May-Grünwald-Giemsa/Pappenheim stain · bone marrow aspirate smear · 40× oil immersion: 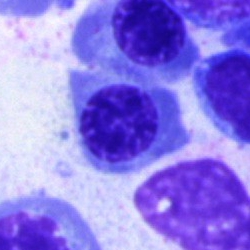

Q: What is the morphological classification of this cell?
A: It is a nucleated red blood cell.